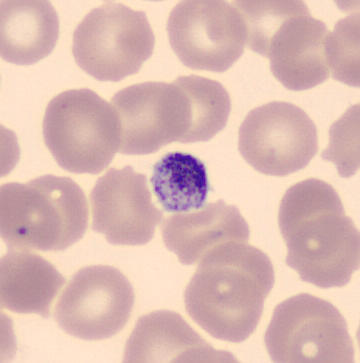
Cell type — platelet (thrombocyte). Acquisition: Peripheral blood film.